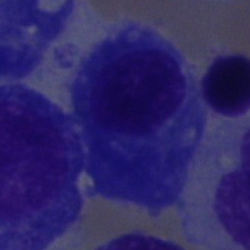

Specimen: bone marrow smear.
Cell type: plasma cell.